Romanowsky stain. Image size 400×400. Peripheral blood film
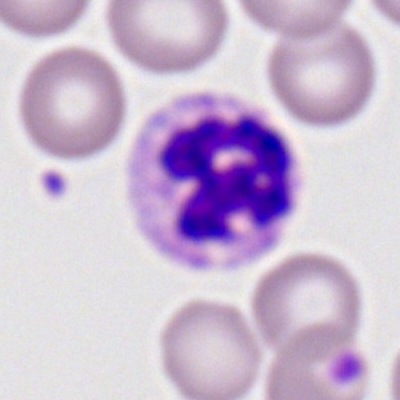A neutrophil (segmented).